Bone marrow smear — 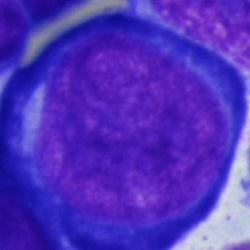
Morphology — pronormoblast.